Bone marrow aspirate smear — 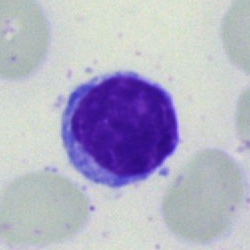

Q: Which cell type is shown here?
A: A lymphocyte.